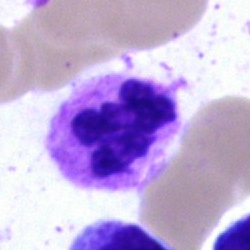

Specimen: bone marrow smear.
Cell: neutrophil (segmented).